Bone marrow aspirate smear · cropped around one cell — 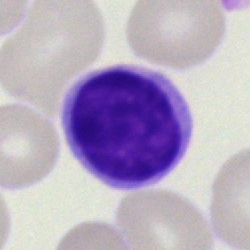

The cell shown is a lymphocyte.